Bone marrow aspirate smear:
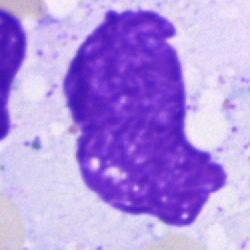 Showing an artefact.